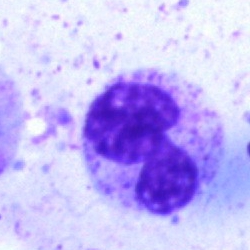

This is a segmented neutrophil.